250×250 px. Bone marrow aspirate smear.
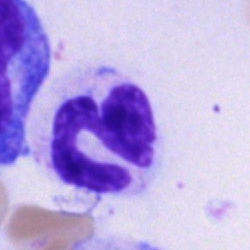
{"cell_type": "neutrophil (segmented)", "lineage": "myeloid"}